Bone marrow aspirate smear: 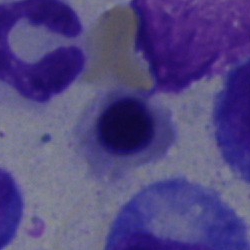

Specimen: bone marrow smear.
Cell: nucleated red blood cell.
Lineage: erythroid.